Bone marrow smear; 250×250 px
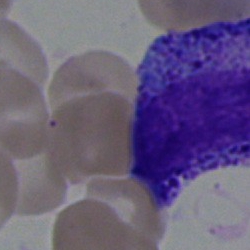
Morphology → promyelocyte.